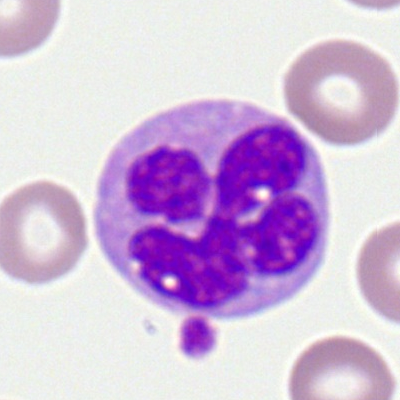

Cell = monocyte.